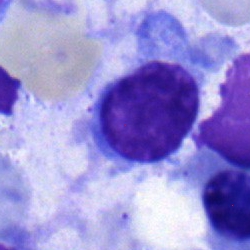
Cell = lymphocyte.